Peripheral blood smear.
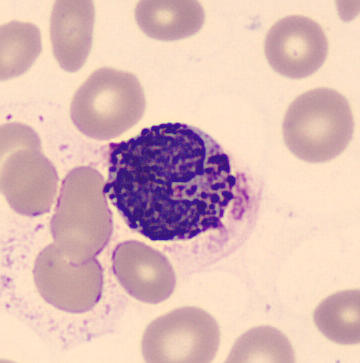

Specimen: peripheral blood film.
Classification: basophilic granulocyte.
Lineage: myeloid.